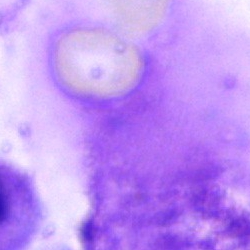Morphology — artifact.